Bone marrow smear.
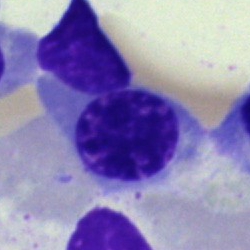Morphology — nucleated red blood cell.